Bone marrow aspirate smear; 250 by 250 pixels
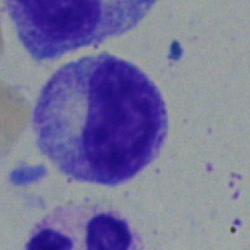
Cell = myelocyte.